Cell of interest centered in the field; bone marrow smear
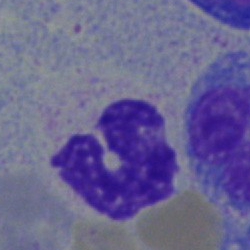Cell: segmented neutrophil.